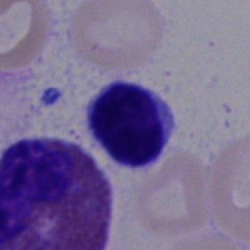Cell at the center identified as a lymphocyte.